Bone marrow aspirate smear.
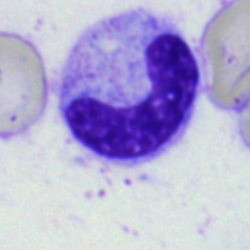 Cell at the center identified as a band neutrophil.